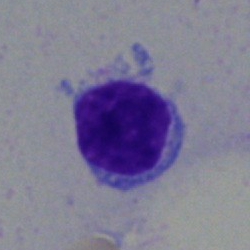 Morphology — lymphocyte.